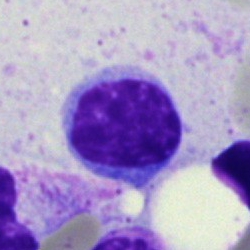
Cell type — lymphocyte.